Bone marrow smear. 40× objective, oil immersion. 250 by 250 pixels
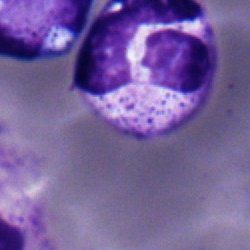

Cell type: polymorphonuclear neutrophil.